Bone marrow aspirate smear — 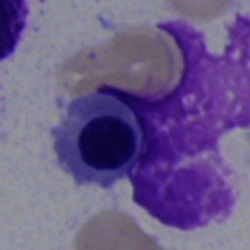 A nucleated red blood cell.